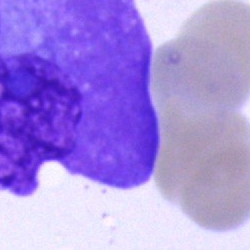Morphology consistent with a plasma cell.